Bone marrow aspirate smear
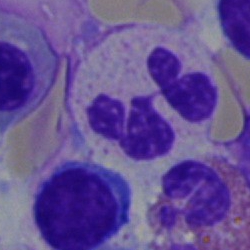The cell shown is a polymorphonuclear neutrophil.